Field centered on one cell. Bone marrow aspirate smear.
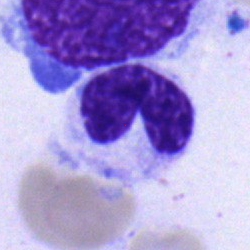

Morphology → band neutrophil.